Bone marrow aspirate smear; cropped around one cell
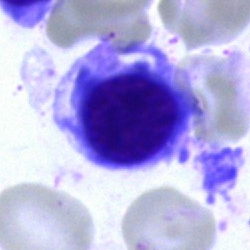

A nucleated red cell.